Bone marrow smear. Pappenheim-stained — 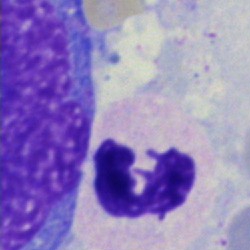 Specimen: bone marrow aspirate smear.
Classification: segmented neutrophil.
Lineage: myeloid.